Bone marrow smear: 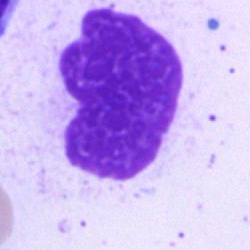

An artifact.